May-Grünwald-Giemsa stain; cell of interest centered in the field; bone marrow aspirate smear: 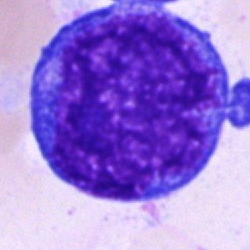

A blast.